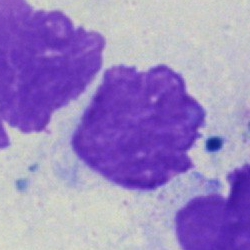 Q: What is shown here?
A: This is an artifact.